Bone marrow smear: 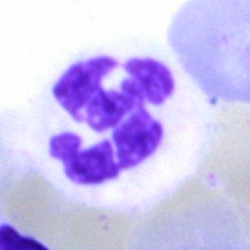Showing a segmented neutrophil.